Bone marrow smear — 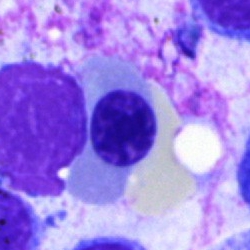This is a nucleated red cell.